250×250 · bone marrow aspirate smear.
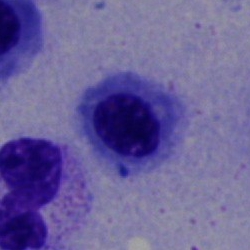 Morphology consistent with a nucleated red blood cell.